Bone marrow smear: 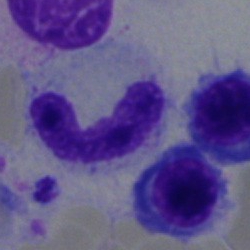Showing a segmented neutrophil.